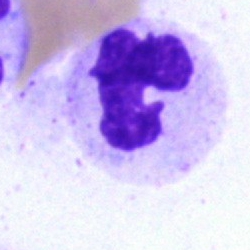The cell is polymorphonuclear neutrophil.